Field centered on one cell. Romanowsky-type stain. Peripheral blood smear — 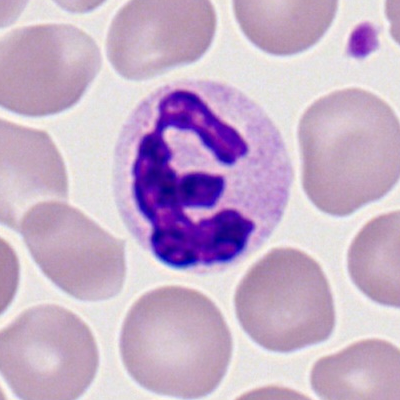

Polymorphonuclear neutrophil.